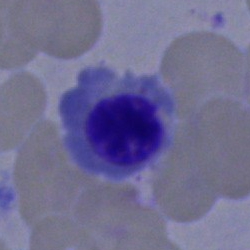 Morphological class: nucleated red blood cell.